Bone marrow aspirate smear · 40× objective, oil immersion:
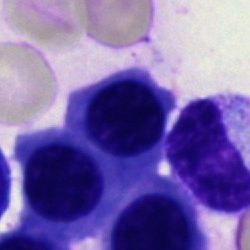 Morphological class = nucleated red blood cell.